Bone marrow aspirate smear: 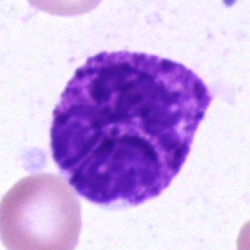

Morphology consistent with a basophil.